250×250; bone marrow smear; field centered on one cell.
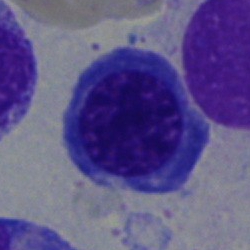This is a nucleated red blood cell.